Bone marrow smear; cell of interest centered in the field
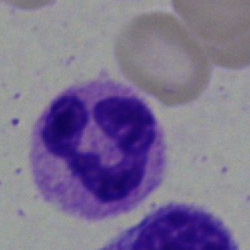
Q: What is shown here?
A: Segmented neutrophil.